Bone marrow aspirate smear: 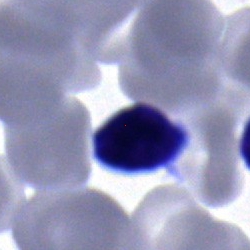 Q: What type of cell is this?
A: This is a lymphocyte.